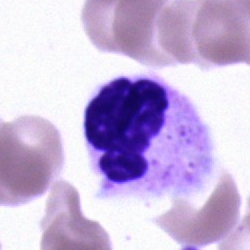 The cell shown is a polymorphonuclear neutrophil.